Bone marrow aspirate smear.
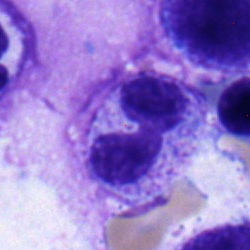 Morphology consistent with a segmented neutrophil.